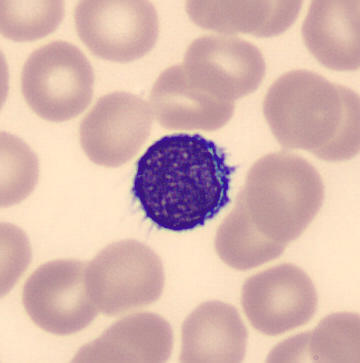 Acquisition: MGG stain; peripheral blood smear.

Q: What is this?
A: This is a lymphocyte.